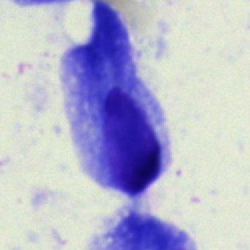Single-cell crop from a bone marrow smear: plasma cell.